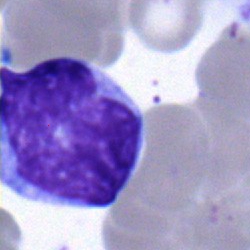
Specimen: bone marrow smear.
Morphological class: blast.